Bone marrow smear. 250 by 250 pixels
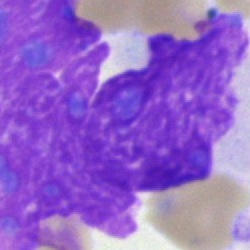

Morphology consistent with an artifact.